400×400. Cell of interest centered in the field. Peripheral blood smear — 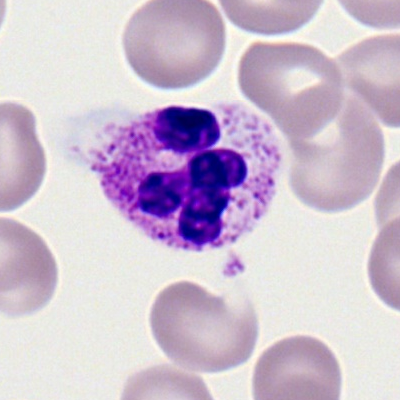

Morphology consistent with a neutrophil (segmented).